Bone marrow aspirate smear: 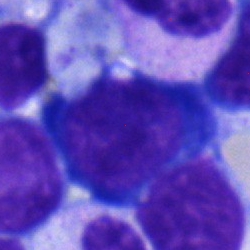 {"cell_type": "nucleated red cell"}